Bone marrow aspirate smear: 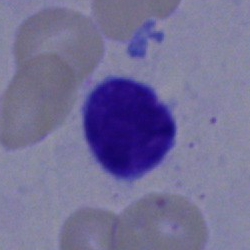

{"cell_type": "lymphocyte"}